Single-cell crop; bone marrow aspirate smear; MGG-stained: 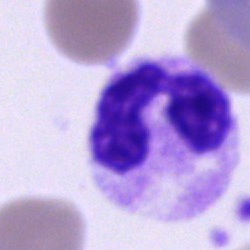Specimen: bone marrow smear.
Morphological class: polymorphonuclear neutrophil.
Lineage: myeloid.